Field centered on one cell · bone marrow smear · 250 by 250 pixels: 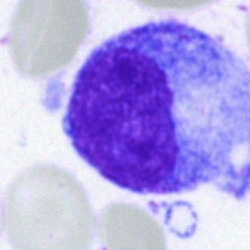The classification is progranulocyte.